Bone marrow smear — 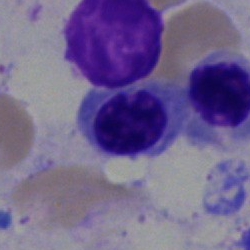
Morphological class — normoblast.